MGG-stained. Bone marrow aspirate smear. Brightfield, 40× oil-immersion objective.
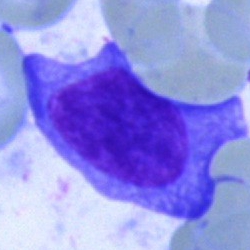 Cell at the center identified as a plasmacyte.